Bone marrow aspirate smear — 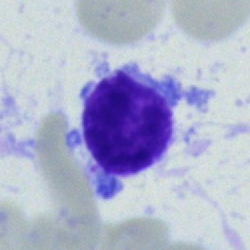
Cell at the center identified as a lymphocyte.